Bone marrow smear:
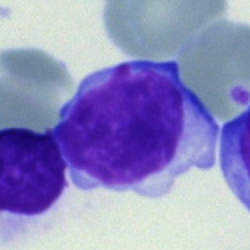

Cell — lymphocyte.